Bone marrow smear.
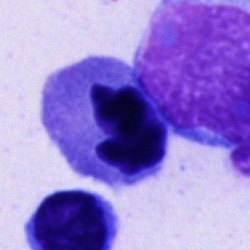 Showing an unidentifiable cell.